Bone marrow aspirate smear: 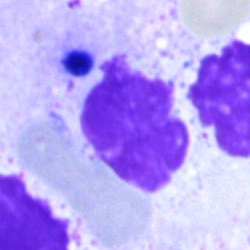
{"cell_type": "artefact"}